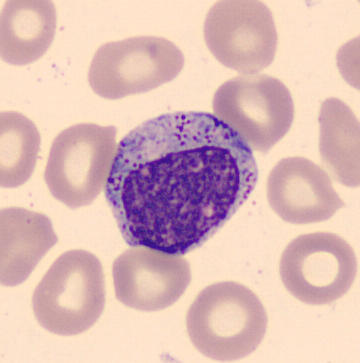
Preparation: CellaVision DM96 digital cell image · peripheral blood film · May Grünwald-Giemsa stain. Q: What is shown here?
A: It is a myelocyte.